Bone marrow smear:
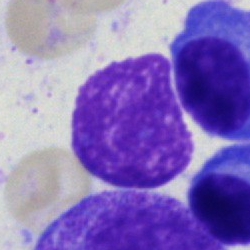 This is an artifact.